Bone marrow aspirate smear; brightfield microscopy, 40× oil immersion.
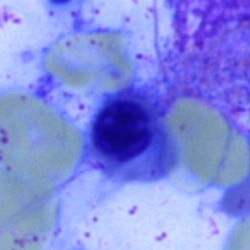A nucleated red cell.